Peripheral blood smear: 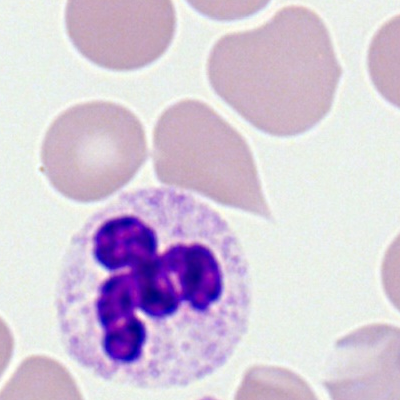 Morphological class — neutrophil (segmented).